Bone marrow aspirate smear.
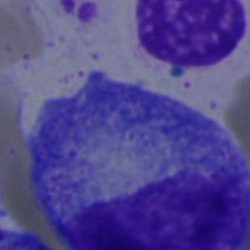Morphology consistent with a promyelocyte.